Bone marrow aspirate smear; May-Grünwald-Giemsa/Pappenheim stain.
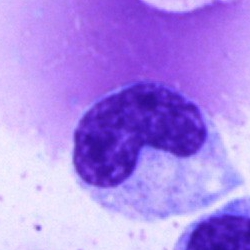 Morphological class = metamyelocyte.